Bone marrow aspirate smear: 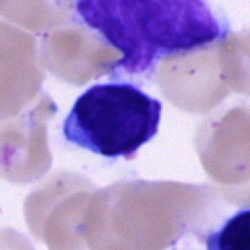

The cell is plasmacyte.